Bone marrow aspirate smear · 250×250: 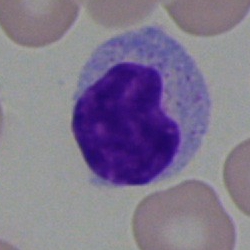 Morphology consistent with a lymphocyte.